Bone marrow smear — 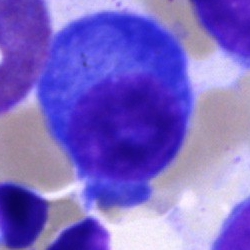 Q: Which cell type is shown here?
A: This is a plasmacyte.